Bone marrow aspirate smear:
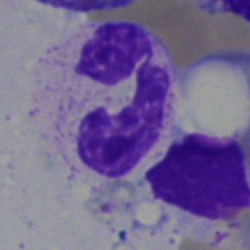Q: Identify the cell.
A: This is a polymorphonuclear neutrophil.